Bone marrow aspirate smear
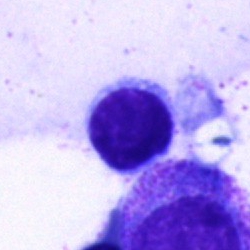
The cell shown is a lymphocyte.